Bone marrow aspirate smear. Cropped around one cell. Image size 250×250:
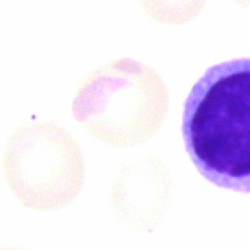

Q: What cell is this?
A: This is a lymphocyte.